May-Grünwald-Giemsa stain. Bone marrow aspirate smear. 250 by 250 pixels — 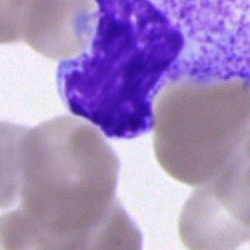Specimen: bone marrow smear.
Morphological class: artifact.